Bone marrow aspirate smear:
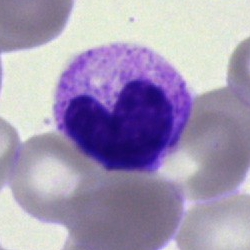
Classification: band-form neutrophil.